Single-cell crop; bone marrow aspirate smear; brightfield, 40× oil-immersion objective.
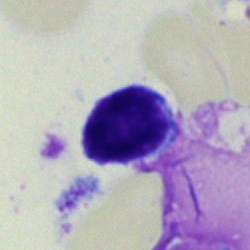
The cell shown is a lymphocyte.